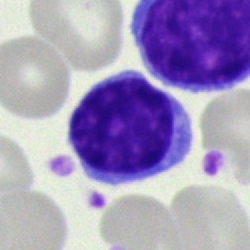
Showing a lymphocyte.